Peripheral blood smear:
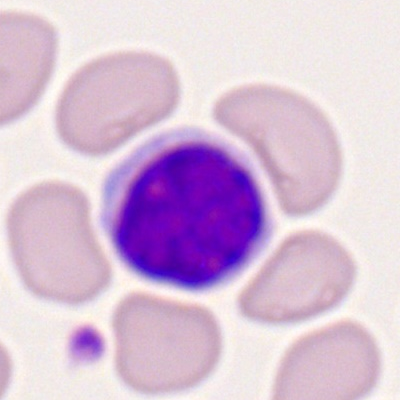The cell shown is a typical lymphocyte.